Bone marrow smear
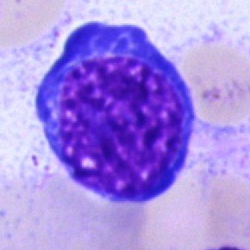

Q: What type of cell is this?
A: It is an erythroblast.